Field centered on one cell; bone marrow aspirate smear: 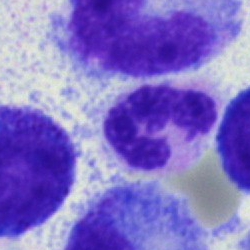Polymorphonuclear neutrophil.